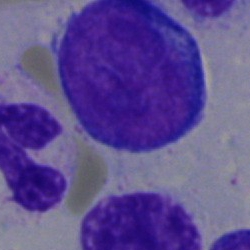This is a proerythroblast.